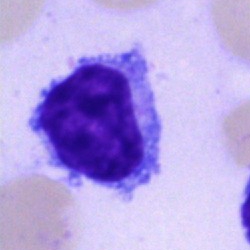Bone marrow aspirate smear, cell at the center — lymphocyte.